May-Grünwald-Giemsa stain; brightfield microscopy, 40× oil immersion; bone marrow aspirate smear.
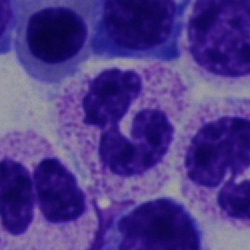
Q: What type of cell is this?
A: It is a neutrophil (segmented).